Bone marrow smear:
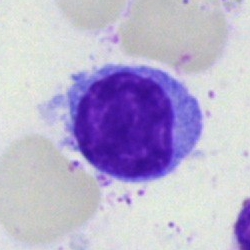
Classification — lymphocyte.